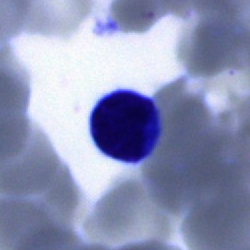

Q: What cell is this?
A: It is a lymphocyte.